Bone marrow smear. Single-cell crop: 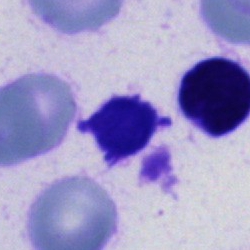 Impression — artefact.